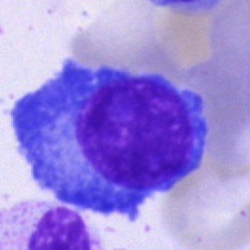Morphology consistent with a plasmacyte.